Bone marrow aspirate smear — 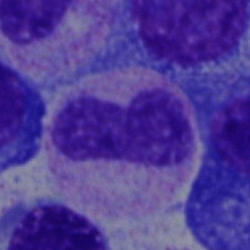
The cell shown is a band neutrophil.